Bone marrow aspirate smear
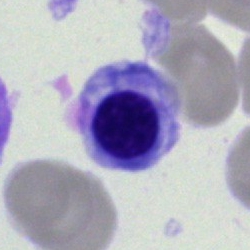The cell type is nucleated red cell.